May-Grünwald-Giemsa/Pappenheim stain. Image size 250×250. Bone marrow smear:
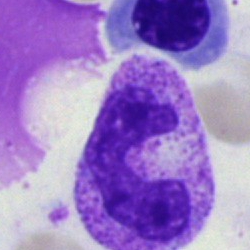
A band neutrophil.